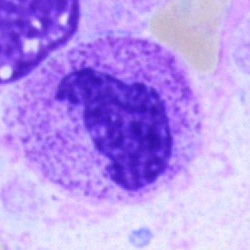Bone marrow aspirate smear, cell at the center — segmented neutrophil.